Bone marrow smear
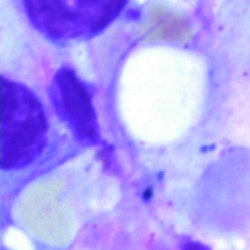 The cell shown is an artefact.